250×250 px · bone marrow smear: 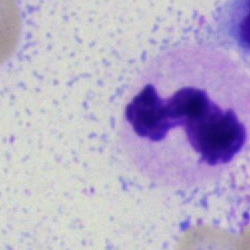Q: What cell is this?
A: A segmented neutrophil.